Field centered on one cell. Bone marrow smear
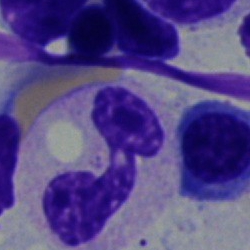Cell at the center identified as a neutrophil (band).